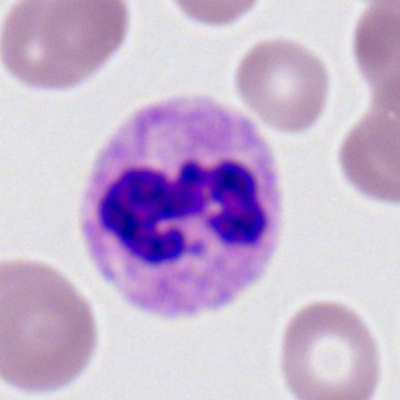
Morphology consistent with a segmented neutrophil.